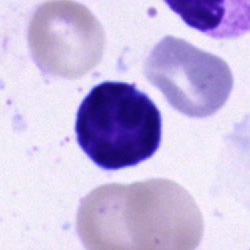

A lymphocyte on a bone marrow smear.